Peripheral blood smear — 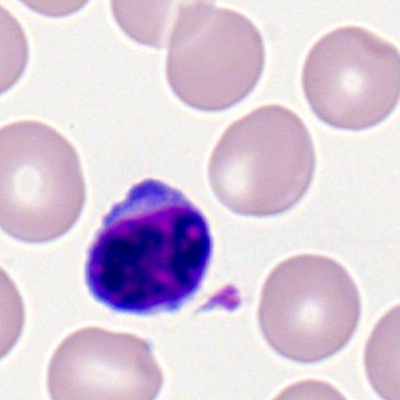Specimen: peripheral blood smear.
Classification: lymphocyte.
Lineage: lymphoid.